Bone marrow aspirate smear: 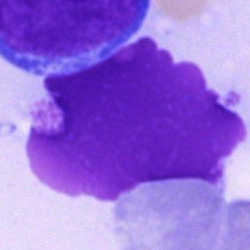Cell — artifact.